Bone marrow aspirate smear. Single-cell crop. 250×250.
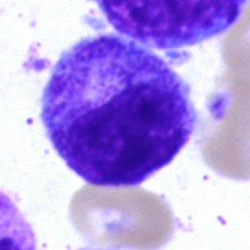
Q: Identify the cell.
A: It is a promyelocyte.